Bone marrow aspirate smear:
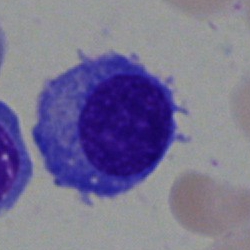Cell at the center identified as a plasmacyte.